Single-cell crop · bone marrow aspirate smear · May-Grünwald-Giemsa stain.
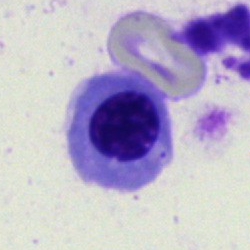
Specimen: bone marrow aspirate smear.
Classification: nucleated red cell.